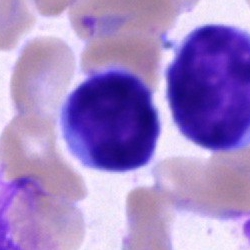 Specimen: bone marrow smear.
Cell type: lymphocyte.
Lineage: lymphoid.